Bone marrow aspirate smear
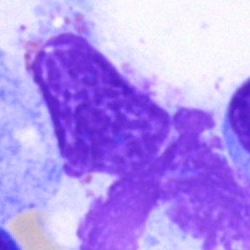 Morphological class = artefact.